Peripheral blood smear · MGG stain · image size 360×363: 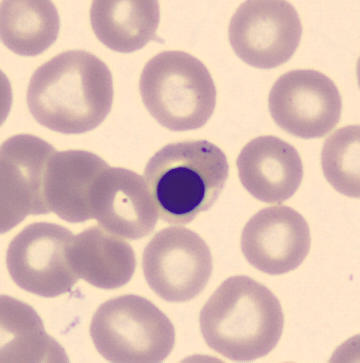

Nucleated red blood cell.